Bone marrow smear; 40× oil immersion; single-cell crop: 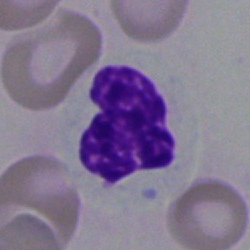A polymorphonuclear neutrophil.